Brightfield microscopy, 40× oil immersion; bone marrow smear — 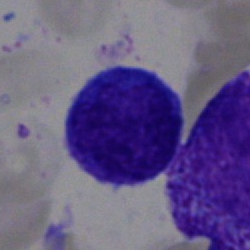

The cell shown is a lymphocyte.